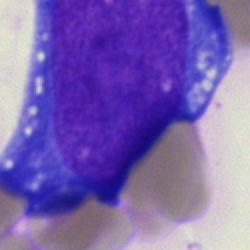

Morphology consistent with a blast.